Bone marrow smear — 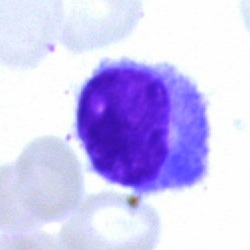

Specimen: bone marrow aspirate smear.
Morphological class: lymphocyte.
Lineage: lymphoid.